250×250; bone marrow aspirate smear: 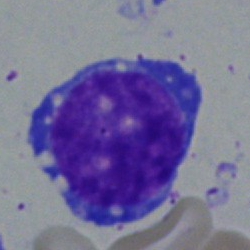

Blast cell.